Bone marrow aspirate smear.
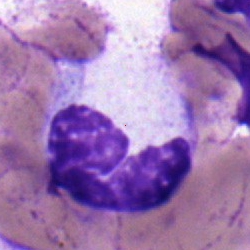 Neutrophil (band).